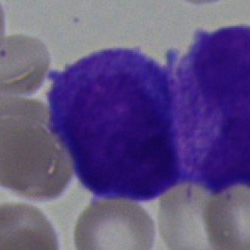The classification is blast.